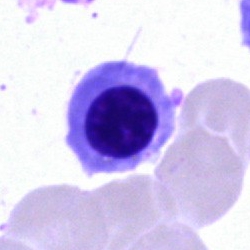Showing a nucleated red blood cell.